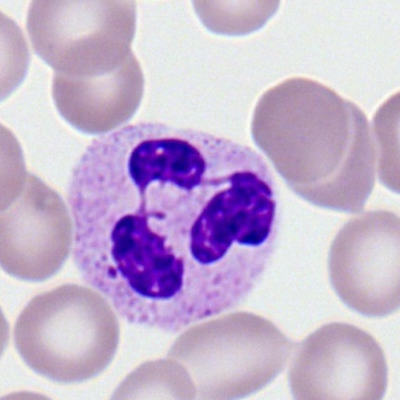
Morphology — polymorphonuclear neutrophil.